Bone marrow aspirate smear
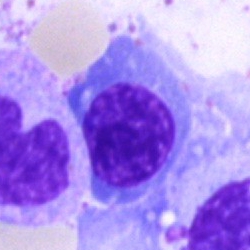 Q: Identify the cell.
A: An erythroblast.